Bone marrow smear:
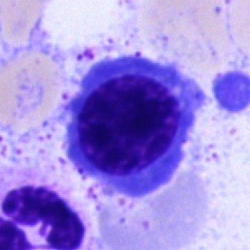Specimen: bone marrow smear.
Morphological class: normoblast.
Lineage: erythroid.